Bone marrow smear.
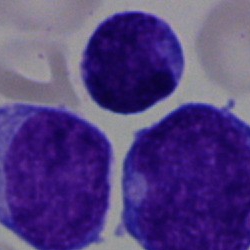

Cell type — blast cell.